Bone marrow smear
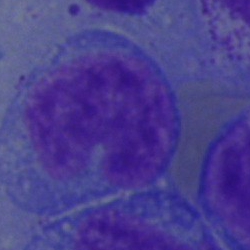
A blast.